Bone marrow smear: 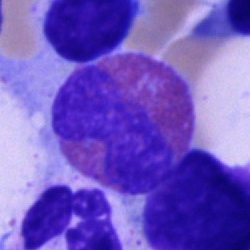Cell at the center identified as a basophilic granulocyte.